Bone marrow smear. 40× oil immersion. May-Grünwald-Giemsa/Pappenheim stain — 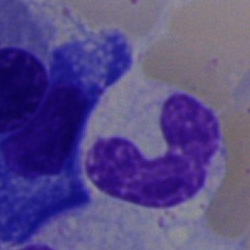

{"cell_type": "stab cell"}